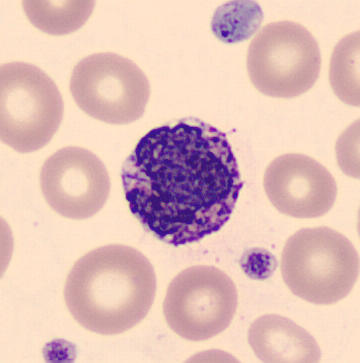

Peripheral blood film. 360 by 363 pixels. CellaVision DM96 digital cell image.

Q: What type of cell is this?
A: It is a basophil.